Bone marrow smear. 250 by 250 pixels.
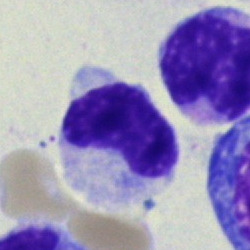
This is a metamyelocyte.